Bone marrow smear. May-Grünwald-Giemsa/Pappenheim stain. 250×250 px
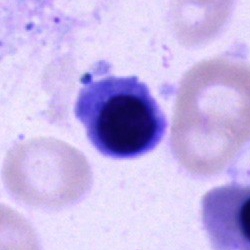
Q: Identify the cell.
A: Nucleated red blood cell.